Bone marrow smear. Pappenheim-stained — 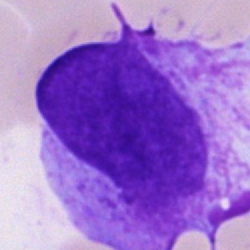
Specimen: bone marrow smear.
Cell: blast cell.